Bone marrow smear:
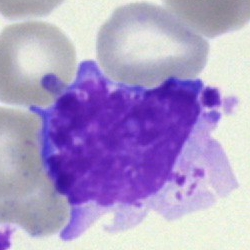
Q: What is shown here?
A: Artifact.